Bone marrow smear · May-Grünwald-Giemsa/Pappenheim stain · brightfield microscopy, 40× oil immersion:
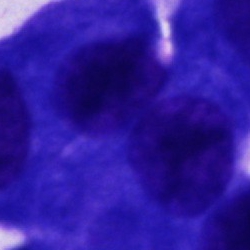

Specimen: bone marrow smear.
Cell type: cell not matching the other categories.